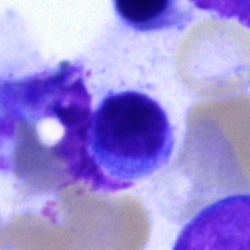Q: What type of cell is this?
A: This is a lymphocyte.